100× objective, oil immersion · peripheral blood smear:
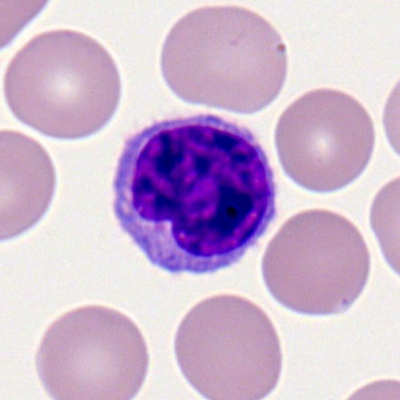
Q: What type of cell is this?
A: A lymphocyte.